Bone marrow smear; image size 250×250:
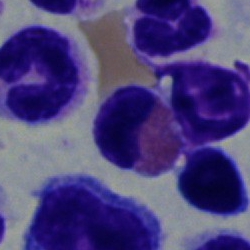

An eosinophil.